Bone marrow smear: 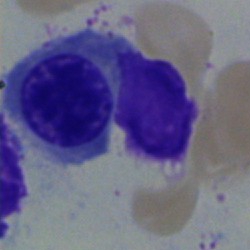 The cell type is erythroblast.